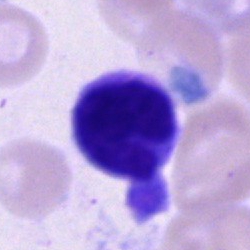

This is a monocyte.